40× objective, oil immersion; bone marrow aspirate smear; May-Grünwald-Giemsa/Pappenheim stain.
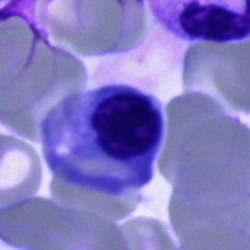

Impression — erythroblast.